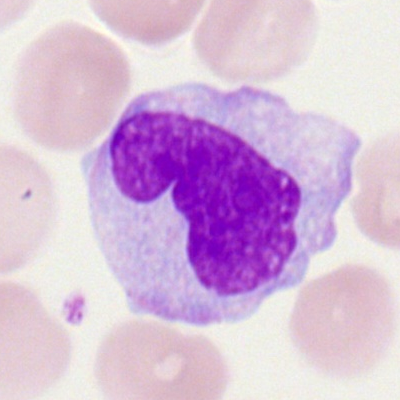

Peripheral blood film, cell at the center — monocyte.